MGG-stained. Bone marrow aspirate smear. Single-cell crop: 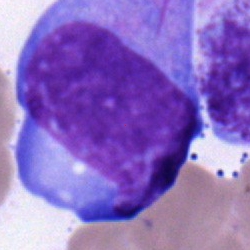

{"cell_type": "blast"}